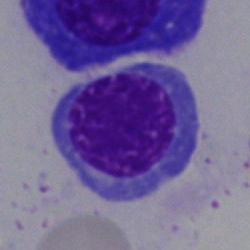 Specimen: bone marrow smear.
Classification: nucleated red blood cell.
Lineage: erythroid.